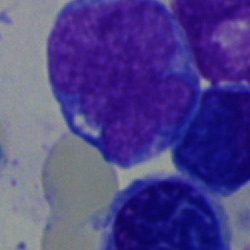
Specimen: bone marrow aspirate smear.
Cell: blast.